Pappenheim-stained; bone marrow smear: 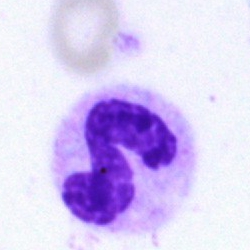
This is a neutrophil (segmented).